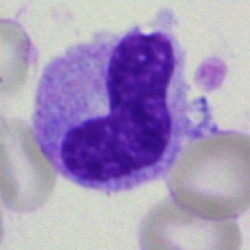
{"cell_type": "band neutrophil", "lineage": "myeloid"}